Pappenheim-stained; bone marrow smear — 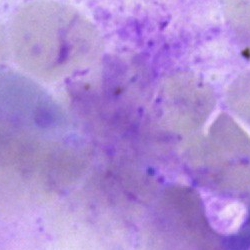

Specimen: bone marrow smear.
Morphological class: artefact.